Cropped around one cell; bone marrow smear:
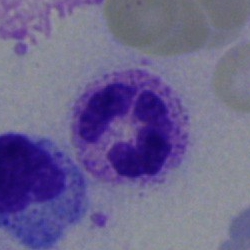

The cell shown is a segmented neutrophil.